Bone marrow aspirate smear: 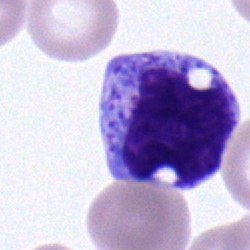 Morphology → myelocyte.